Bone marrow smear · 40× objective, oil immersion — 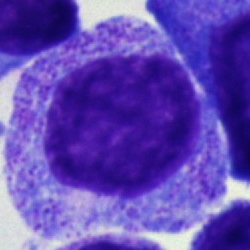 Specimen: bone marrow aspirate smear.
Morphological class: progranulocyte.
Lineage: myeloid.